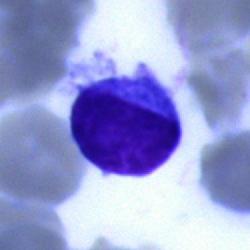 Bone marrow aspirate smear, cell at the center — lymphocyte.